Bone marrow aspirate smear. Brightfield, 40× oil-immersion objective. 250×250.
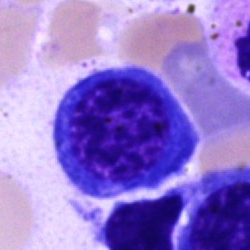

The classification is nucleated red cell.